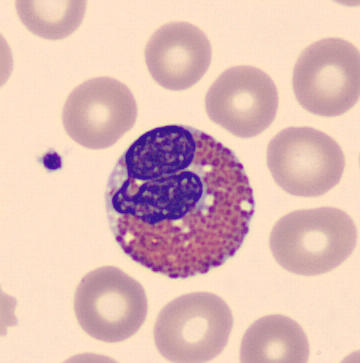 Cell type = eosinophil.
MGG stain; peripheral blood film.